Cell of interest centered in the field. 40× oil immersion. Bone marrow smear:
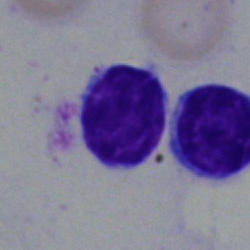
Specimen: bone marrow aspirate smear.
Cell type: lymphocyte.